Bone marrow smear; 250 by 250 pixels: 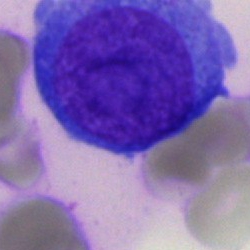 Q: What cell is this?
A: Blast cell.